Bone marrow aspirate smear; single-cell crop — 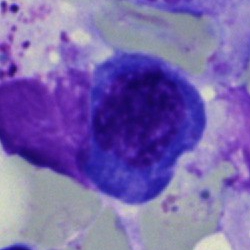Cell at the center identified as an erythroblast.